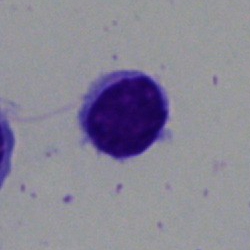
Impression — lymphocyte.